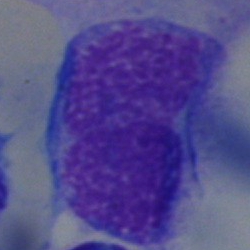 Cell at the center identified as an artifact.